MGG-stained. Bone marrow smear.
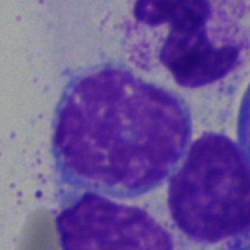

Cell type = lymphocyte.